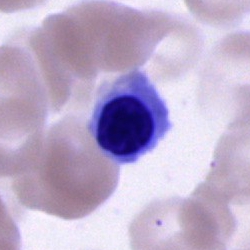An unidentifiable cell on a bone marrow smear.